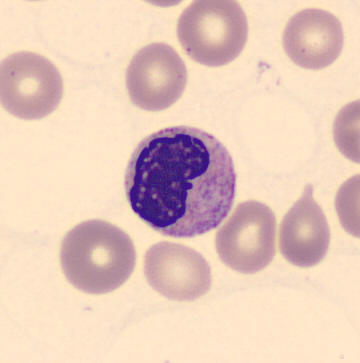
Cell of interest centered in the field · peripheral blood smear.
Impression — metamyelocyte.